Bone marrow smear:
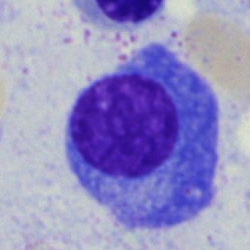 {"cell_type": "plasmacyte", "lineage": "lymphoid"}